Bone marrow aspirate smear · field centered on one cell.
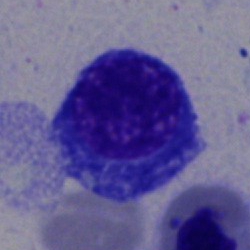
Erythroblast.